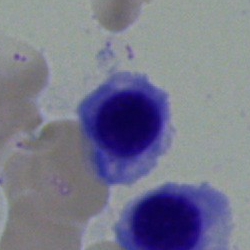Morphology consistent with a nucleated red blood cell.